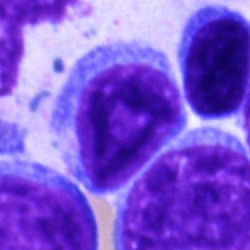Cell — lymphocyte.